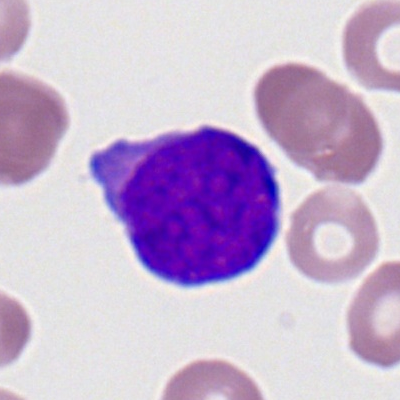
{"cell_type": "myeloid blast", "lineage": "myeloid"}